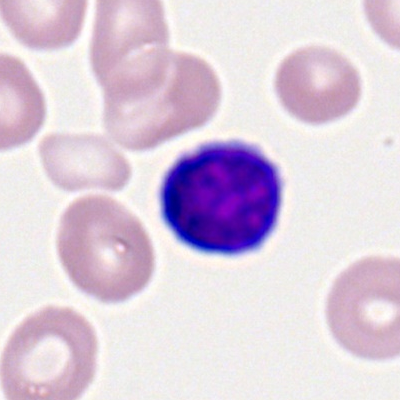

Specimen: peripheral blood film.
Cell type: typical lymphocyte.